Bone marrow smear:
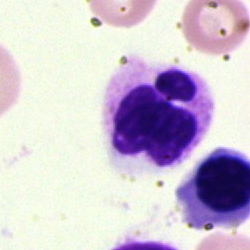
Q: Which cell type is shown here?
A: It is a segmented neutrophil.